40× oil immersion. Single-cell crop. Bone marrow aspirate smear — 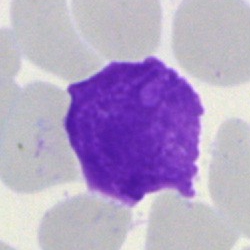

Showing an artefact.